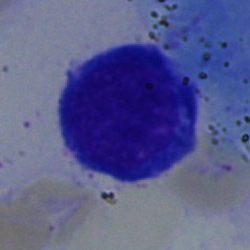

Cell — nucleated red cell.